Brightfield, 40× oil-immersion objective. Bone marrow aspirate smear.
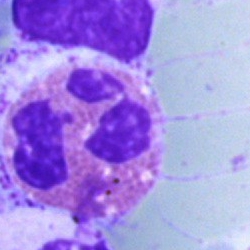 Morphology consistent with an eosinophil.